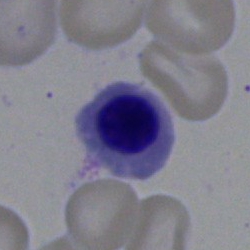

Showing a nucleated red blood cell.